Bone marrow aspirate smear.
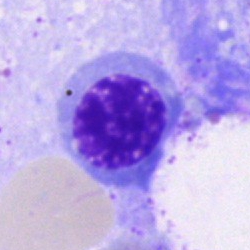

Showing a nucleated red blood cell.